May-Grünwald-Giemsa stain. Bone marrow aspirate smear. 250×250 px.
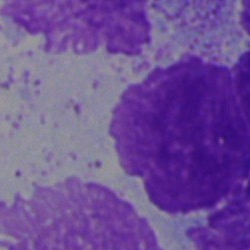Artefact.